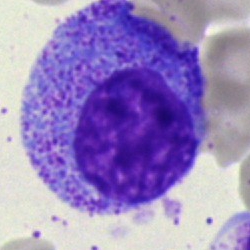
Specimen: bone marrow aspirate smear.
Classification: progranulocyte.
Lineage: myeloid.